250×250 · bone marrow smear.
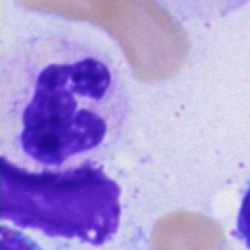

A neutrophil (segmented).